MGG-stained; 250×250 px; bone marrow smear — 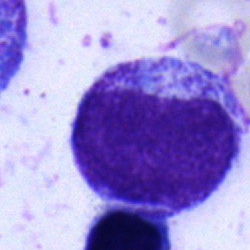This is a myelocyte.